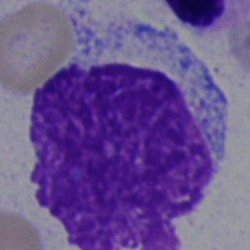

{"cell_type": "artifact"}